Brightfield, 40× oil-immersion objective · bone marrow aspirate smear: 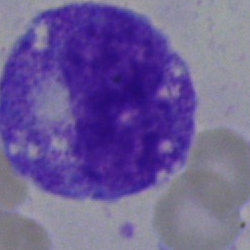

{"cell_type": "progranulocyte", "lineage": "myeloid"}